Brightfield, 40× oil-immersion objective · bone marrow aspirate smear
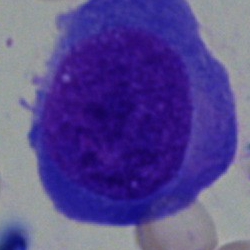 {"cell_type": "plasmacyte", "lineage": "lymphoid"}